Bone marrow smear
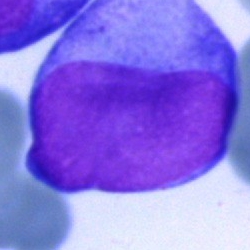
Q: What is the morphological classification of this cell?
A: It is a blast.